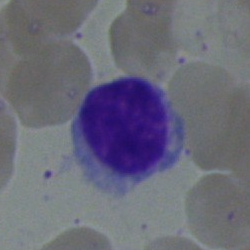

Single-cell crop from a bone marrow smear: lymphocyte.